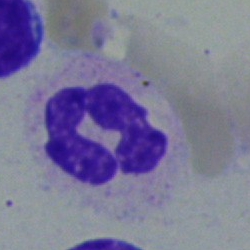 {"cell_type": "segmented neutrophil", "lineage": "myeloid"}